MGG-stained. Bone marrow smear. Brightfield microscopy, 40× oil immersion:
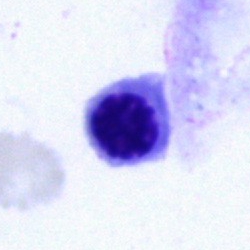
Nucleated red blood cell.